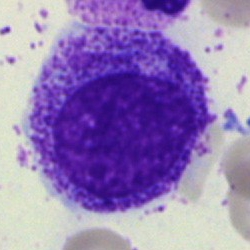 The classification is myelocyte.